Peripheral blood film · Romanowsky-type stain: 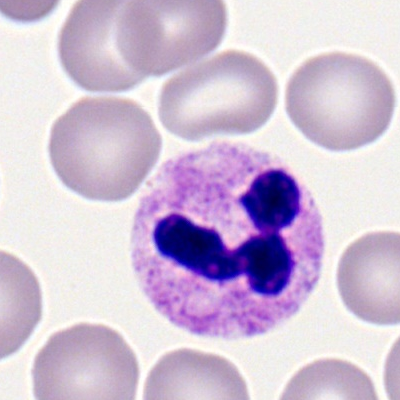

Impression — polymorphonuclear neutrophil.